Bone marrow smear:
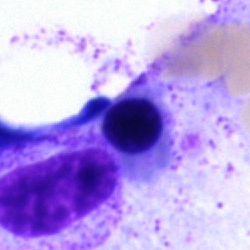 The morphological class is nucleated red blood cell.